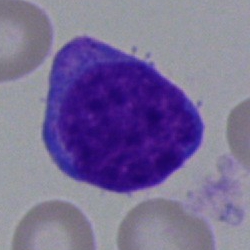 A blast cell on a bone marrow smear.